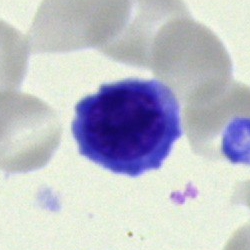
Normoblast.